Bone marrow aspirate smear
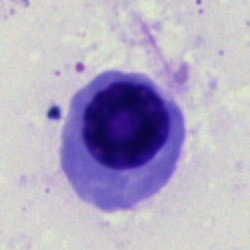
Q: What cell is this?
A: This is a nucleated red cell.